250 by 250 pixels. Bone marrow aspirate smear — 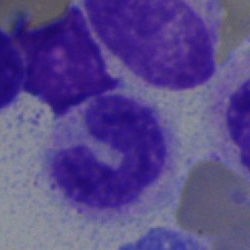 A band neutrophil.